Bone marrow smear:
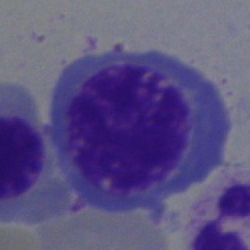
{"cell_type": "nucleated red blood cell"}